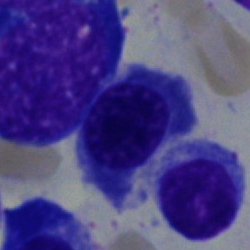 The classification is erythroblast.